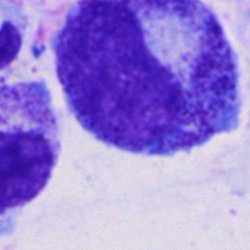Q: Identify the cell.
A: This is a progranulocyte.